Bone marrow smear:
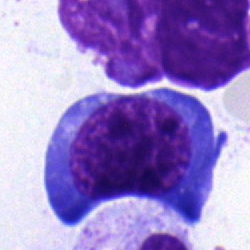 Cell type — nucleated red cell.